Bone marrow aspirate smear · MGG-stained:
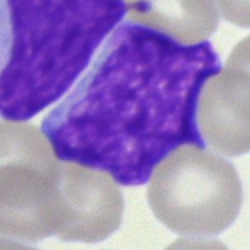A blast.